Bone marrow aspirate smear:
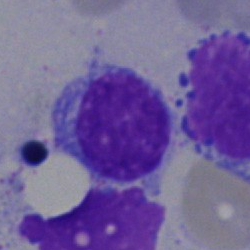
Morphological class = lymphocyte.